May-Grünwald-Giemsa stain; bone marrow smear: 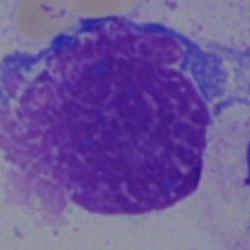Q: What is shown here?
A: Artifact.